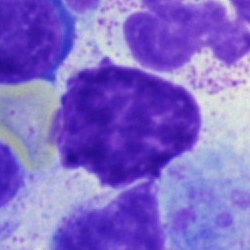The morphological class is artefact.